Brightfield microscopy, 40× oil immersion. Bone marrow smear: 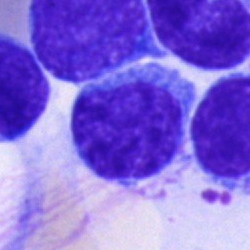

Q: What cell is this?
A: It is a lymphocyte.